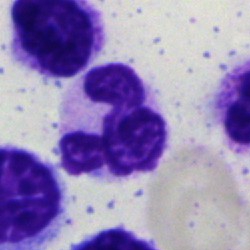
Morphology — polymorphonuclear neutrophil.